Bone marrow aspirate smear. Brightfield, 40× oil-immersion objective.
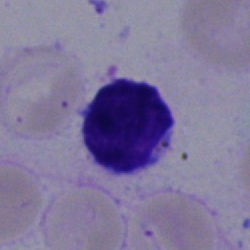
Morphological class = lymphocyte.